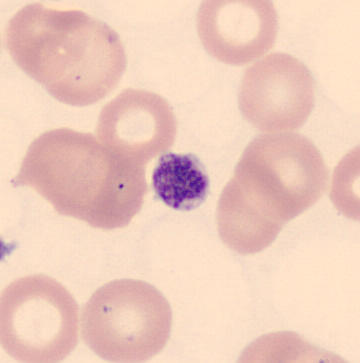Q: What is this?
A: It is a platelet. Image: Peripheral blood film.